Cropped around one cell. Bone marrow smear — 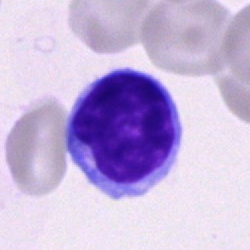Cell type — lymphocyte.